Bone marrow smear
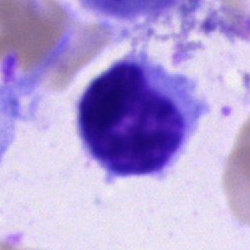
Specimen: bone marrow aspirate smear.
Morphological class: lymphocyte.